Bone marrow smear: 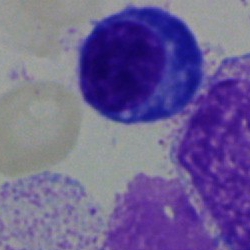

Plasmacyte.